May-Grünwald-Giemsa stain. Bone marrow smear:
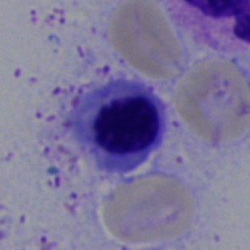

Morphology → normoblast.